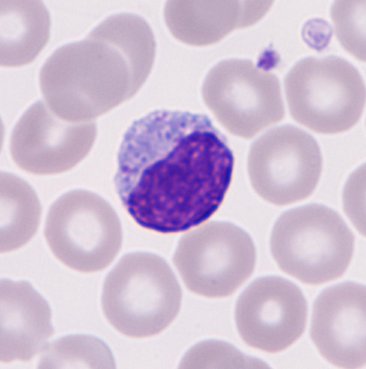
Cell at the center identified as a lymphocyte.

Preparation: Peripheral blood film.